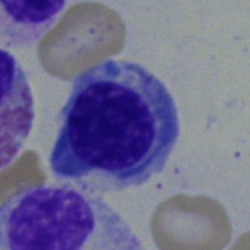A nucleated red cell.